Bone marrow smear
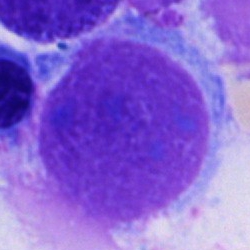Specimen: bone marrow aspirate smear.
Morphological class: artefact.